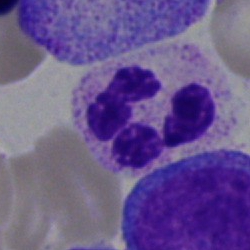 {"cell_type": "neutrophil (segmented)", "lineage": "myeloid"}